Bone marrow smear.
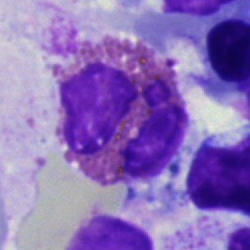 Classification = eosinophilic granulocyte.